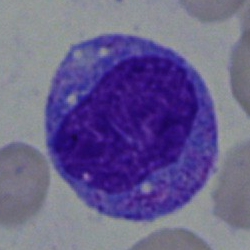Q: What is the morphological classification of this cell?
A: It is a progranulocyte.